Single-cell crop · MGG-stained · bone marrow aspirate smear.
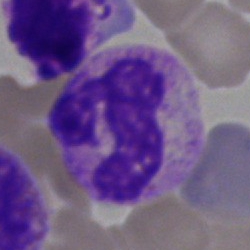

Q: What cell is this?
A: Segmented neutrophil.